Bone marrow smear:
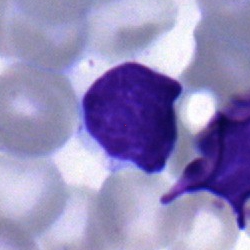

The cell is lymphocyte.